May-Grünwald-Giemsa/Pappenheim stain; bone marrow aspirate smear; cell of interest centered in the field — 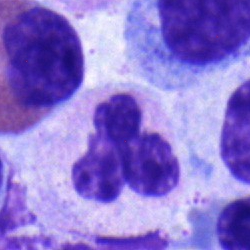
The cell shown is a segmented neutrophil.